Bone marrow aspirate smear. Cell of interest centered in the field
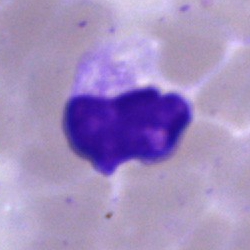 Cell: artefact.